Peripheral blood smear. Field centered on one cell.
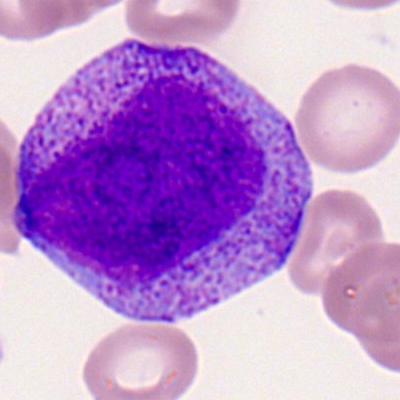
Impression — progranulocyte.